May-Grünwald-Giemsa/Pappenheim stain; bone marrow aspirate smear:
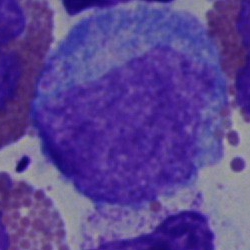

The cell shown is a promyelocyte.